Image size 250×250 · bone marrow aspirate smear: 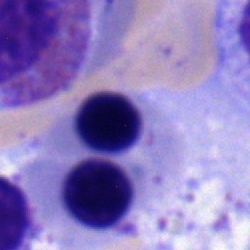Showing a nucleated red cell.